Bone marrow smear; 40× oil immersion; Pappenheim-stained: 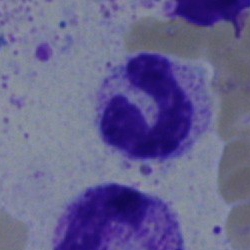
Morphology — stab cell.